Field centered on one cell; bone marrow smear
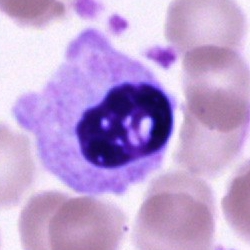Cell type = artifact.